Bone marrow smear:
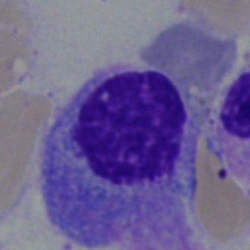
Specimen: bone marrow smear.
Cell type: plasmacyte.
Lineage: lymphoid.